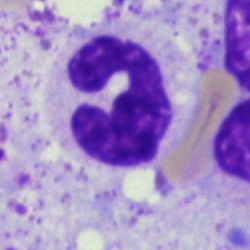A polymorphonuclear neutrophil on a bone marrow smear.